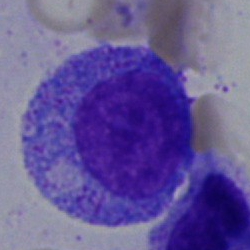 {"cell_type": "promyelocyte", "lineage": "myeloid"}